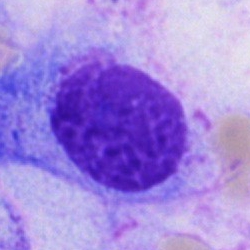The classification is artefact.